Bone marrow smear:
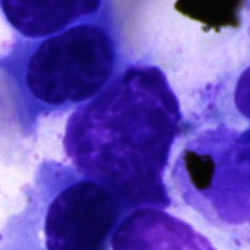{"cell_type": "artefact"}